Bone marrow smear · cropped around one cell · 250×250 px: 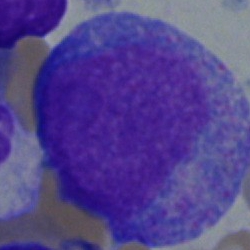
Morphology consistent with a progranulocyte.